Romanowsky-stained. Peripheral blood film:
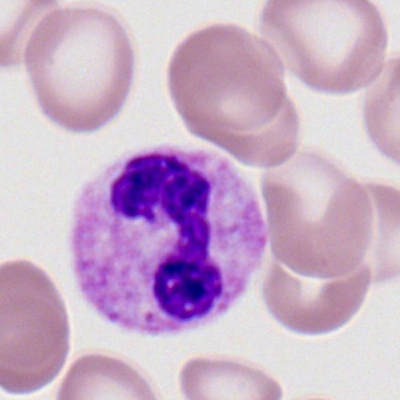

Polymorphonuclear neutrophil.